40× oil immersion · Pappenheim-stained · bone marrow aspirate smear:
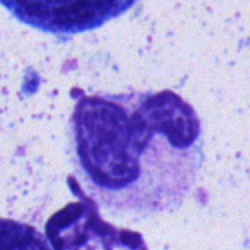

Neutrophil (segmented).